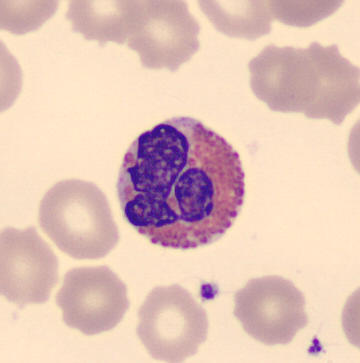
Showing an eosinophil.